Bone marrow smear — 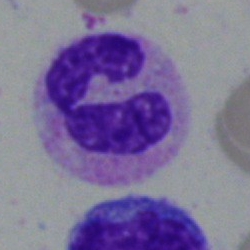
Specimen: bone marrow aspirate smear.
Cell type: neutrophil (segmented).